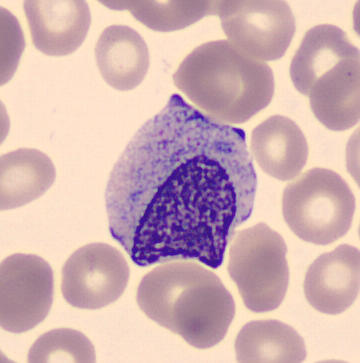Cell at the center identified as a myelocyte.

360×363 px · automated cell imaging (CellaVision DM96) · peripheral blood film.